Bone marrow smear · brightfield microscopy, 40× oil immersion.
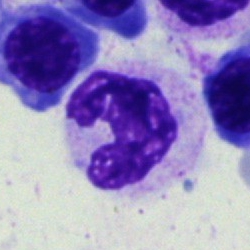

Q: What is shown here?
A: It is a band neutrophil.